40× oil immersion. MGG-stained. Bone marrow aspirate smear:
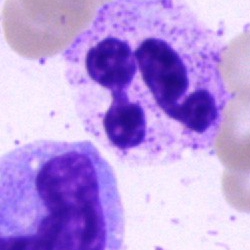
The cell shown is a polymorphonuclear neutrophil.